Brightfield, 40× oil-immersion objective · bone marrow smear · May-Grünwald-Giemsa stain: 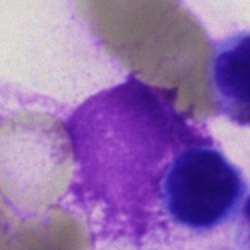The cell shown is an artifact.